Bone marrow aspirate smear. Cropped around one cell.
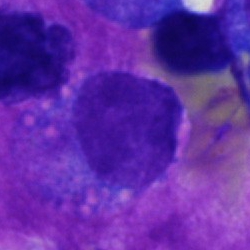
Q: What is shown here?
A: Artifact.